Bone marrow smear
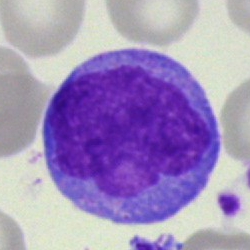
A monocyte.